Bone marrow smear:
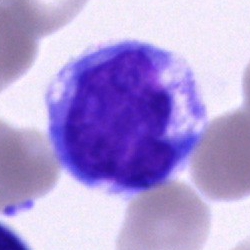
Showing a monocyte.